Field centered on one cell; bone marrow aspirate smear.
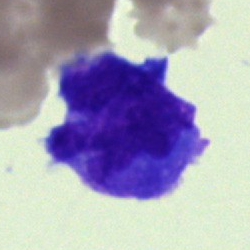Cell — blast.